40× objective, oil immersion; bone marrow smear:
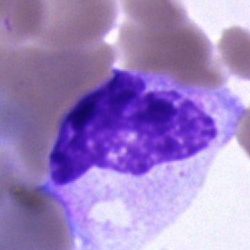 Classification: unidentifiable cell.